Bone marrow smear.
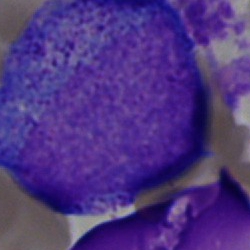 Impression — progranulocyte.